Bone marrow aspirate smear — 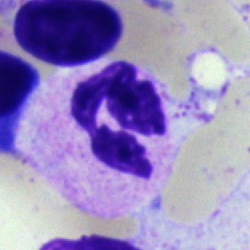Morphology consistent with a segmented neutrophil.